Bone marrow smear: 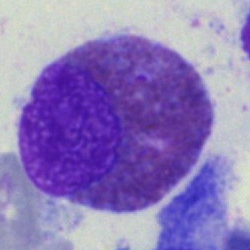 Morphology → segmented neutrophil.